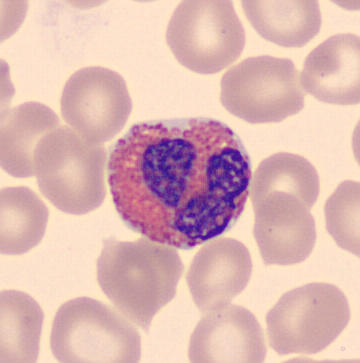

Peripheral blood smear. Q: What is the morphological classification of this cell?
A: This is an eosinophil.